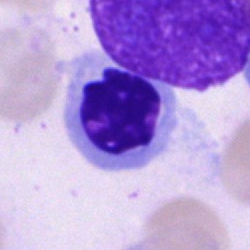Impression — normoblast.